Bone marrow smear: 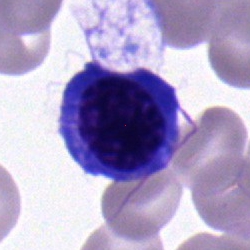

Q: Identify the cell.
A: This is a plasma cell.